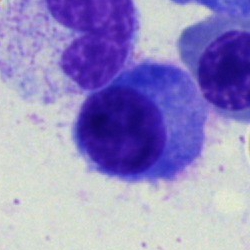Single-cell crop from a bone marrow smear: plasmacyte.